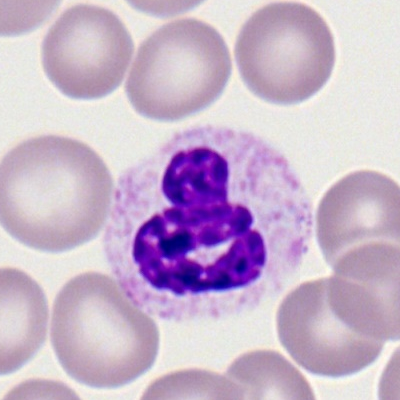

Morphological class — neutrophil (segmented).